Bone marrow aspirate smear; 250×250:
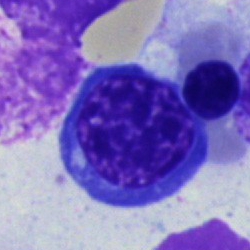Q: What is shown here?
A: Nucleated red blood cell.